100× objective, oil immersion; peripheral blood smear — 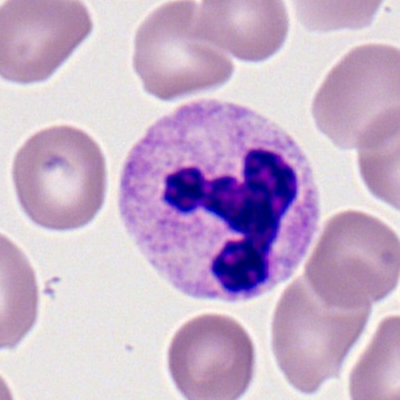A neutrophil (segmented).